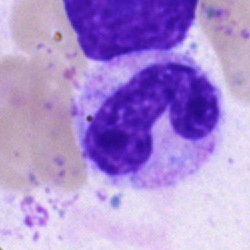 Q: What is the morphological classification of this cell?
A: It is a band-form neutrophil.